Bone marrow smear:
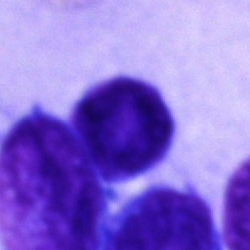 This is an unidentifiable cell.